40× objective, oil immersion. 250 by 250 pixels. Bone marrow smear: 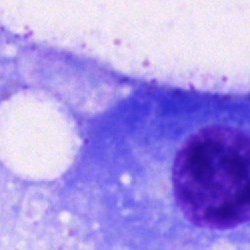Showing a plasmacyte.